Bone marrow aspirate smear. Image size 250×250.
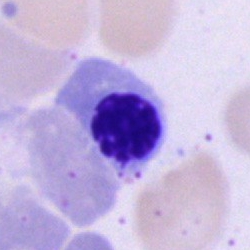 Specimen: bone marrow aspirate smear.
Classification: nucleated red cell.